Bone marrow aspirate smear. May-Grünwald-Giemsa/Pappenheim stain.
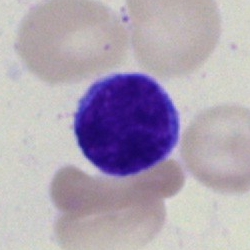

Impression → lymphocyte.